Bone marrow aspirate smear.
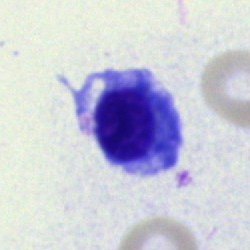
Q: What is the morphological classification of this cell?
A: It is a normoblast.